Bone marrow aspirate smear.
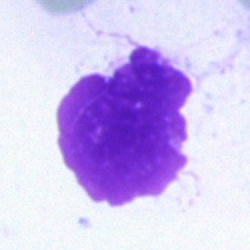 Morphological class: artefact.